Bone marrow aspirate smear
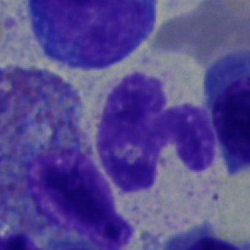The cell shown is a polymorphonuclear neutrophil.